Peripheral blood smear. Romanowsky-type stain
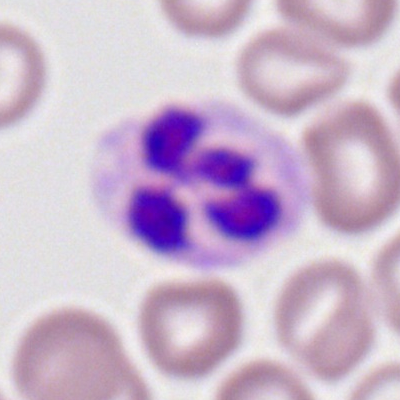 {"cell_type": "polymorphonuclear neutrophil", "lineage": "myeloid"}